Field centered on one cell. Peripheral blood film
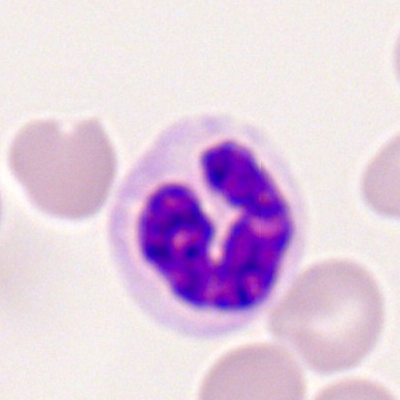 A neutrophil (segmented).